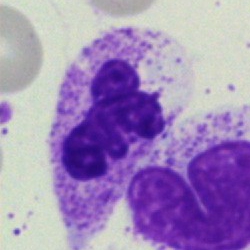
Specimen: bone marrow aspirate smear.
Morphological class: segmented neutrophil.
Lineage: myeloid.